Brightfield, 40× oil-immersion objective · bone marrow smear · 250×250
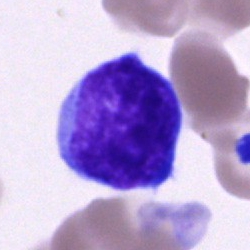
A blast.